Peripheral blood film.
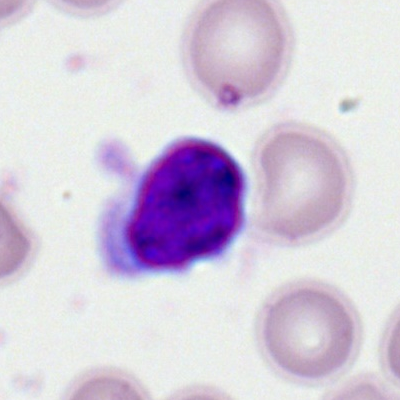Showing a lymphocyte.